Bone marrow aspirate smear · 40× oil immersion · 250×250: 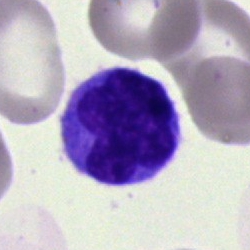Showing a lymphocyte.